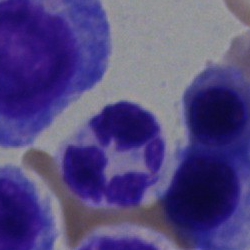 The cell is segmented neutrophil.